Field centered on one cell; bone marrow smear
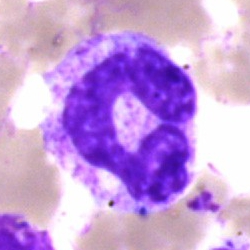

The classification is segmented neutrophil.